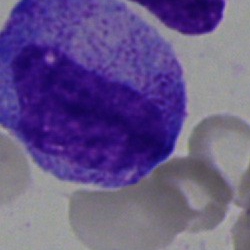The morphological class is promyelocyte.